Cropped around one cell. Bone marrow smear: 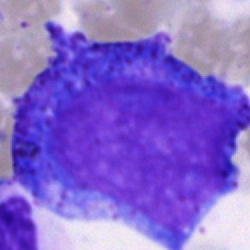
A progranulocyte.